Peripheral blood film. Romanowsky stain. 100× oil immersion, 14.14 px/µm.
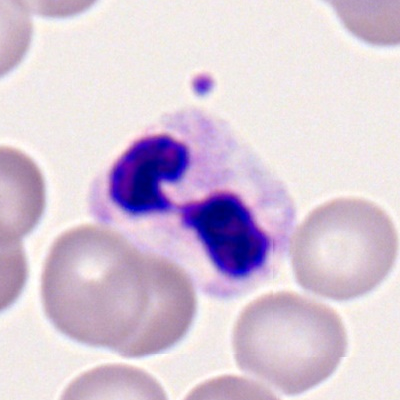 Impression → segmented neutrophil.